Brightfield, 40× oil-immersion objective. Single-cell crop. Bone marrow smear
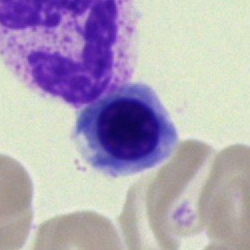

This is a nucleated red blood cell.